Single-cell crop · peripheral blood film · Romanowsky stain.
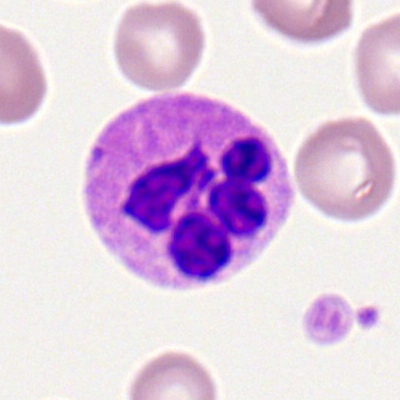

{"cell_type": "segmented neutrophil"}